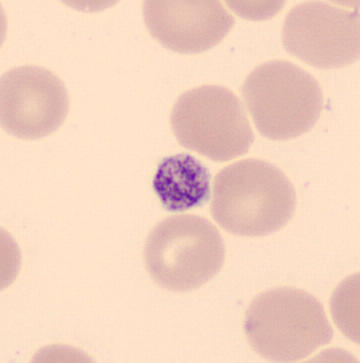Identified as a platelet. Peripheral blood film.